Romanowsky stain; image size 400×400; peripheral blood film.
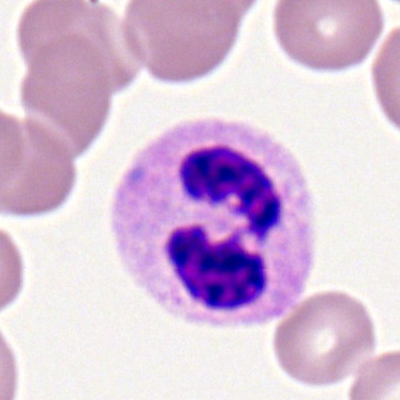Morphology → polymorphonuclear neutrophil.